MGG-stained. Peripheral blood film
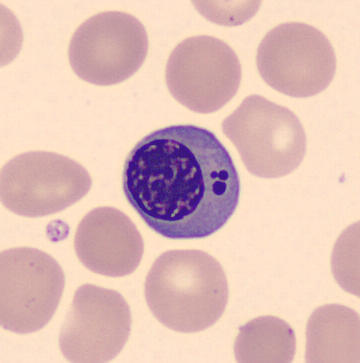
Specimen: peripheral blood film.
Cell type: nucleated red cell.
Lineage: erythroid.